Bone marrow aspirate smear. 40× objective, oil immersion:
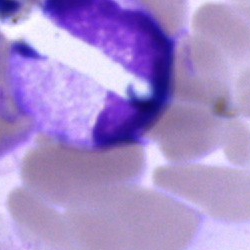{"cell_type": "artefact"}